Bone marrow smear — 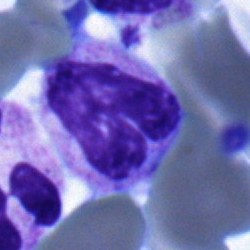

Neutrophil (band).